Pappenheim-stained. Bone marrow smear. 40× objective, oil immersion.
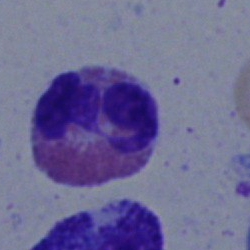
Morphology consistent with an eosinophilic granulocyte.